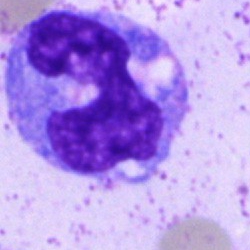

Morphology consistent with a monocyte.